MGG-stained; bone marrow aspirate smear: 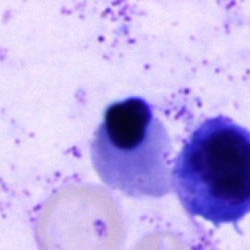 Showing an erythroblast.